May-Grünwald-Giemsa stain · bone marrow smear · brightfield, 40× oil-immersion objective.
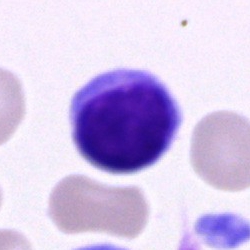 Q: What is the morphological classification of this cell?
A: A polymorphonuclear neutrophil.